Bone marrow aspirate smear:
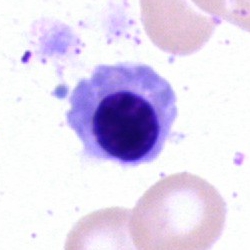 Showing a normoblast.